Cropped around one cell · bone marrow smear · brightfield microscopy, 40× oil immersion
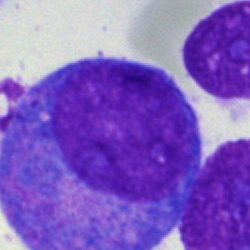

Impression → progranulocyte.